250 by 250 pixels · bone marrow smear: 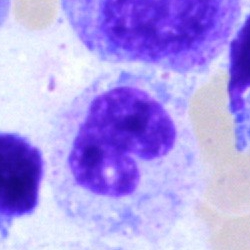Band-form neutrophil.